Bone marrow smear
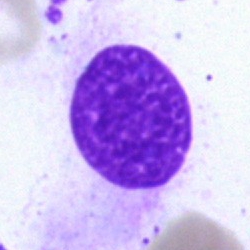
Impression — artifact.